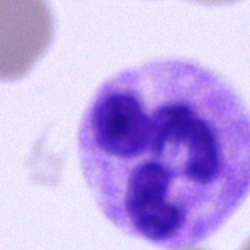

Morphology consistent with a segmented neutrophil.